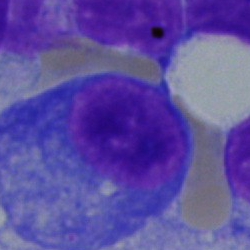 Morphology → plasma cell.